Bone marrow aspirate smear.
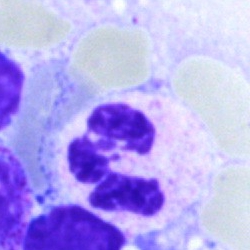

Classification — neutrophil (segmented).